Bone marrow aspirate smear; cropped around one cell; 40× objective, oil immersion
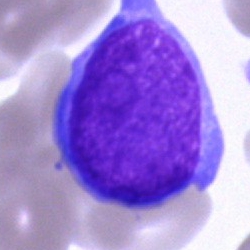 Q: What cell is this?
A: Blast cell.